Bone marrow aspirate smear: 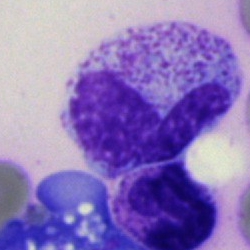 Band-form neutrophil.